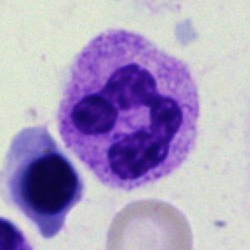
Specimen: bone marrow aspirate smear.
Cell type: neutrophil (segmented).
Lineage: myeloid.